Bone marrow aspirate smear. 250 by 250 pixels.
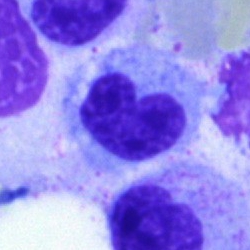
{"cell_type": "stab cell", "lineage": "myeloid"}